Bone marrow aspirate smear:
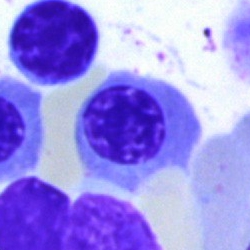This is a promyelocyte.